Bone marrow smear:
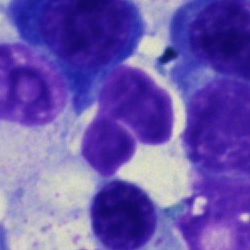 Morphology → artifact.